Bone marrow aspirate smear:
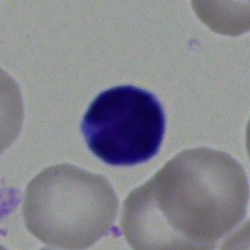

Lymphocyte.